May-Grünwald-Giemsa stain · bone marrow smear · cropped around one cell:
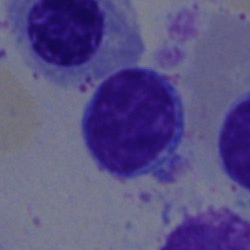 Morphology — lymphocyte.